Bone marrow smear — 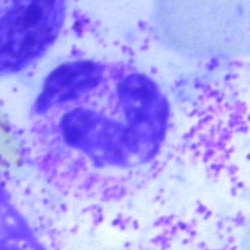 Specimen: bone marrow aspirate smear.
Morphological class: neutrophil (segmented).
Lineage: myeloid.